Bone marrow aspirate smear
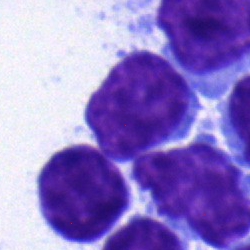

Classification: lymphocyte.